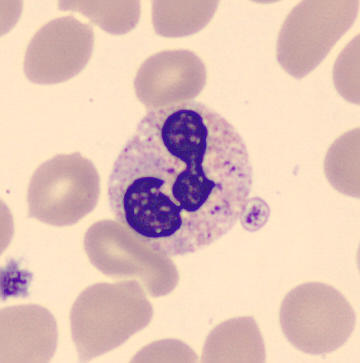

Morphological class: polymorphonuclear neutrophil. Acquisition: Peripheral blood film.